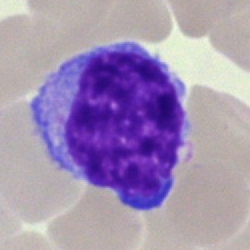A lymphocyte on a bone marrow smear.